Bone marrow smear — 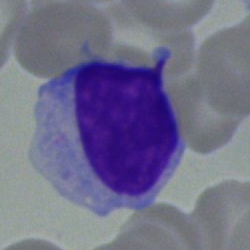
Cell at the center identified as a lymphocyte.